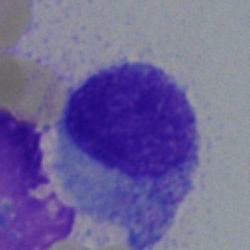 {"cell_type": "myelocyte"}